Bone marrow aspirate smear: 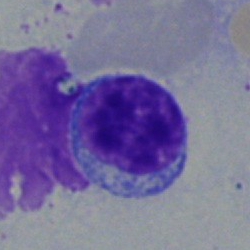

Cell at the center identified as a lymphocyte.